Peripheral blood film. 400 by 400 pixels. 100× objective, oil immersion.
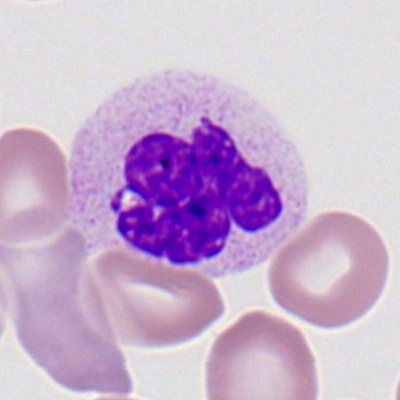 The cell shown is a segmented neutrophil.